400×400; peripheral blood smear — 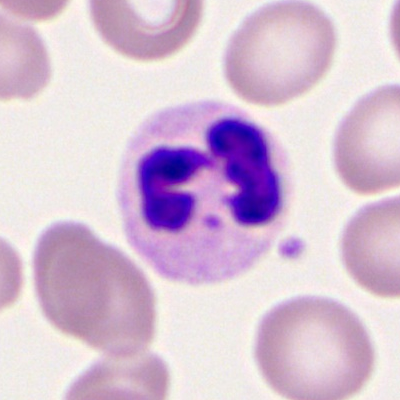Q: What is the morphological classification of this cell?
A: Segmented neutrophil.